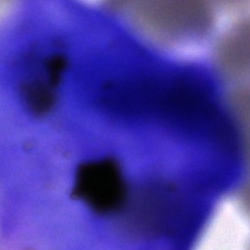Impression — artifact.